40× objective, oil immersion · Pappenheim-stained · bone marrow smear
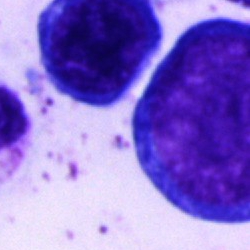

Morphology consistent with a pronormoblast.